MGG-stained · bone marrow aspirate smear.
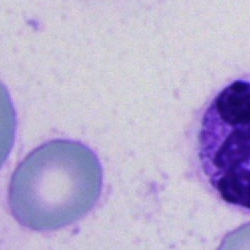
Classification — segmented neutrophil.